Bone marrow smear:
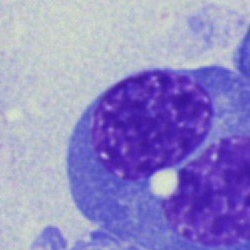Cell: nucleated red blood cell.